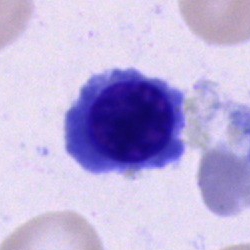
Bone marrow aspirate smear, cell at the center — nucleated red blood cell.